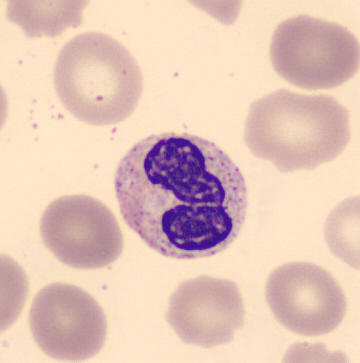

Morphology → band neutrophil.

Peripheral blood smear.